40× objective, oil immersion. Bone marrow aspirate smear. Image size 250×250.
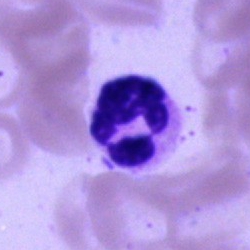Neutrophil (segmented).